Bone marrow smear
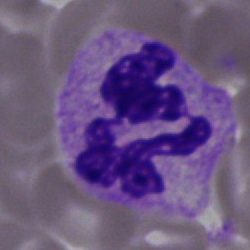This is a polymorphonuclear neutrophil.